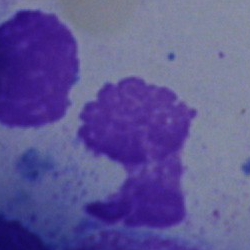Cell type — artifact.